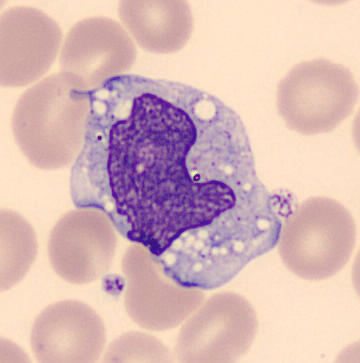
Image: Peripheral blood smear.
Cell: monocyte.